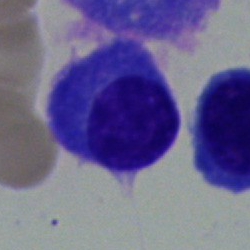
Classification = plasmacyte.